Bone marrow aspirate smear:
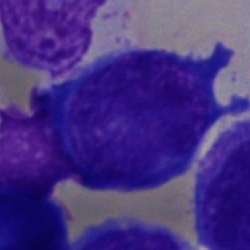A blast cell.